Bone marrow smear:
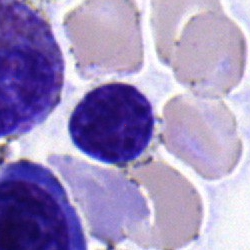 The cell shown is a lymphocyte.